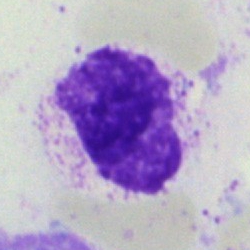
Q: What is shown here?
A: This is an artefact.